Bone marrow smear.
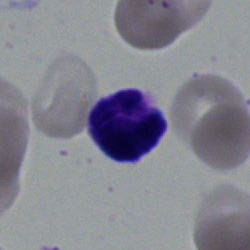

Morphological class = neutrophil (segmented).